40× oil immersion; bone marrow aspirate smear:
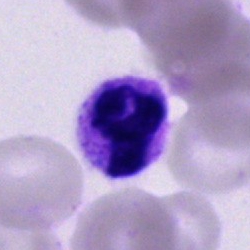

Showing a segmented neutrophil.